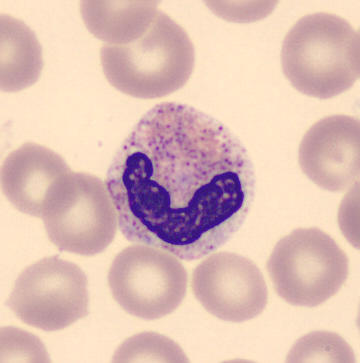The cell shown is a neutrophil (band). Acquisition: MGG stain · peripheral blood smear.